MGG-stained · peripheral blood film · cropped around one cell — 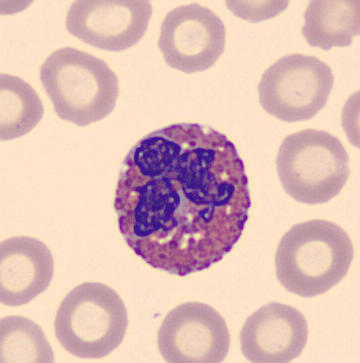 The cell is eosinophil.